Bone marrow aspirate smear — 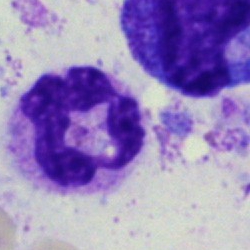
Morphology consistent with a segmented neutrophil.